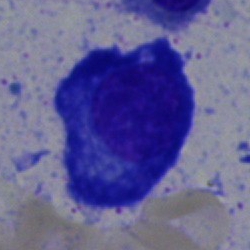

Cell at the center identified as a plasmacyte.